Bone marrow aspirate smear: 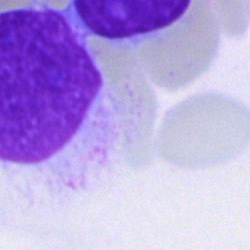

Showing an artefact.